Peripheral blood smear · field centered on one cell — 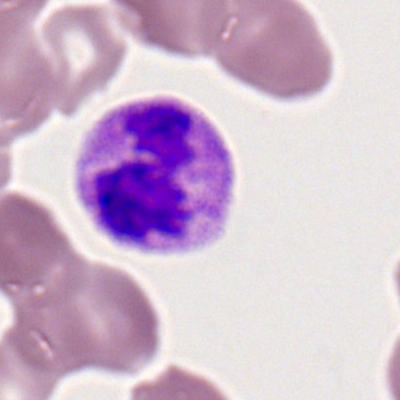Cell type: segmented neutrophil.